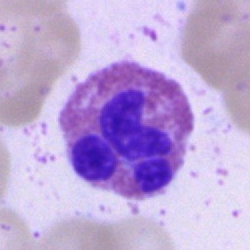 Q: What cell is this?
A: An eosinophil.